Bone marrow aspirate smear
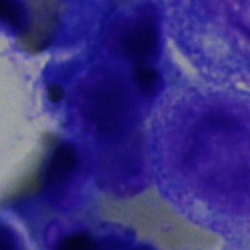 The cell shown is an artifact.